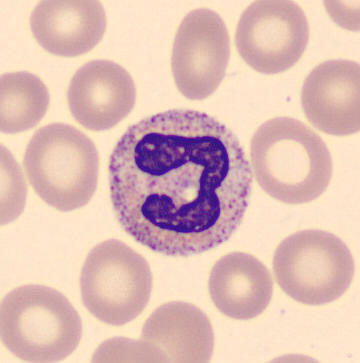

Impression — stab cell.

Acquisition: Peripheral blood film.